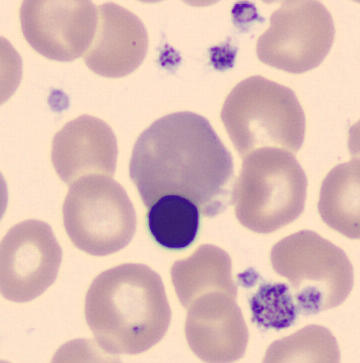Impression — platelet (thrombocyte). CellaVision DM96 digital cell image · peripheral blood smear.